Romanowsky-type stain. Peripheral blood smear:
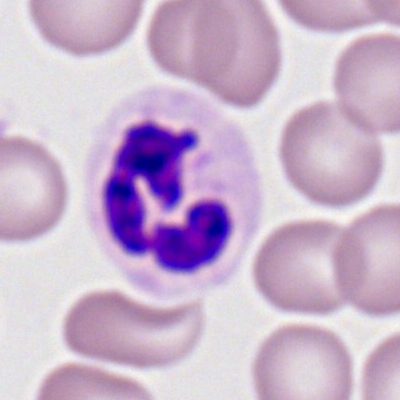 Cell type — neutrophil (segmented).